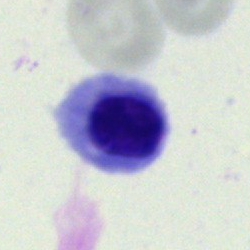This is a nucleated red blood cell.